Bone marrow aspirate smear: 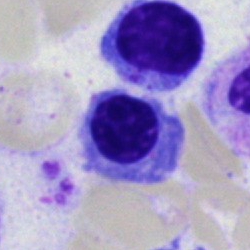

Showing a normoblast.